Bone marrow aspirate smear. Brightfield, 40× oil-immersion objective:
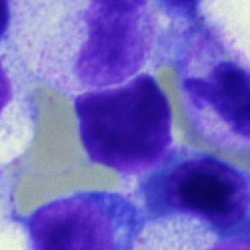 This is an artifact.